Bone marrow smear.
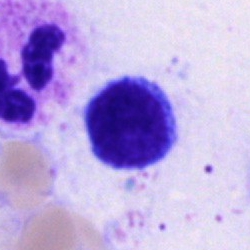

Cell — lymphocyte.